Bone marrow smear; image size 250×250:
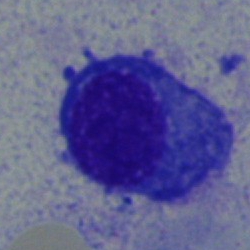 Q: What is the morphological classification of this cell?
A: A plasma cell.